Bone marrow smear:
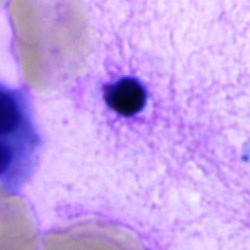

Showing an artifact.